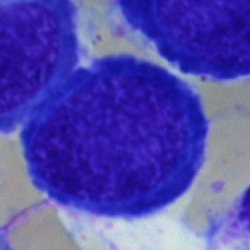Morphological class = nucleated red blood cell.